Bone marrow smear · brightfield microscopy, 40× oil immersion · 250 by 250 pixels: 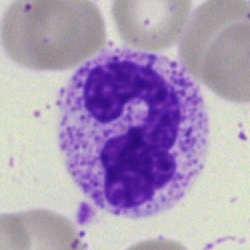

Q: Identify the cell.
A: Neutrophil (segmented).